Bone marrow aspirate smear. 250 by 250 pixels. Pappenheim-stained:
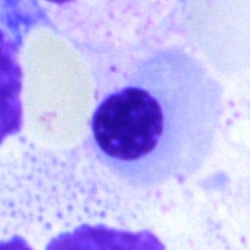
Nucleated red blood cell.